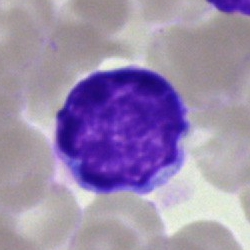
Cell — lymphocyte.